Bone marrow smear · 250×250 · single-cell crop
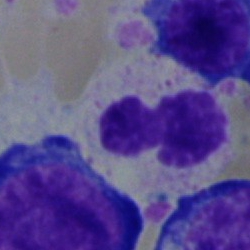Q: What is the morphological classification of this cell?
A: This is an erythroblast.